Bone marrow aspirate smear · Pappenheim-stained · image size 250×250 — 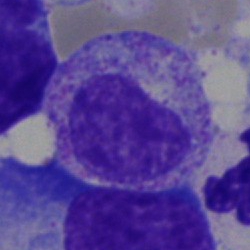 Morphology → metamyelocyte.